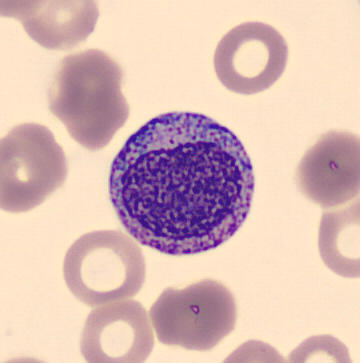 Peripheral blood smear. Cell — promyelocyte.